Bone marrow aspirate smear · May-Grünwald-Giemsa/Pappenheim stain
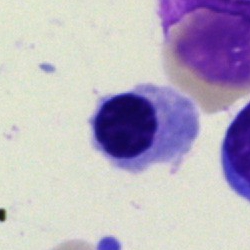
Specimen: bone marrow smear.
Classification: erythroblast.
Lineage: erythroid.